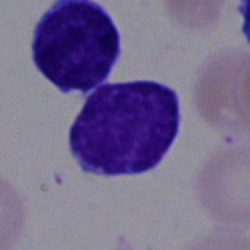 Specimen: bone marrow aspirate smear.
Cell: lymphocyte.